May-Grünwald-Giemsa stain. Bone marrow smear: 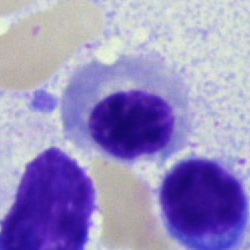
{"cell_type": "nucleated red blood cell"}